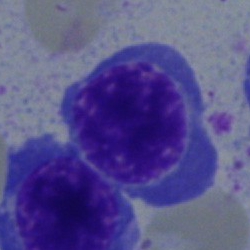Q: Which cell type is shown here?
A: It is a nucleated red cell.